Pappenheim-stained; bone marrow smear: 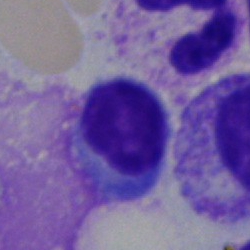 Q: What type of cell is this?
A: A lymphocyte.